Bone marrow aspirate smear — 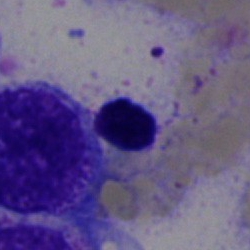
Cell — nucleated red cell.